Bone marrow smear:
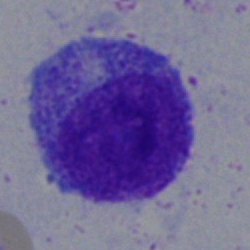

Showing a myelocyte.